MGG-stained. Single-cell crop. Bone marrow aspirate smear — 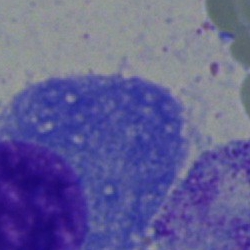
Q: Which cell type is shown here?
A: This is a plasma cell.